Bone marrow aspirate smear: 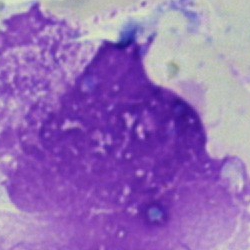
Impression — artifact.